Bone marrow aspirate smear:
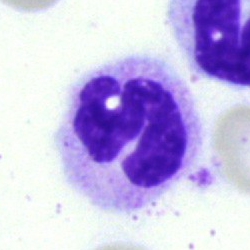 Showing a segmented neutrophil.